Bone marrow smear; 250 by 250 pixels:
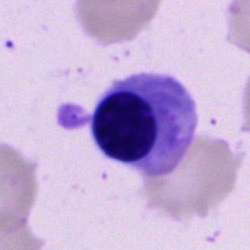

This is a normoblast.